Bone marrow smear — 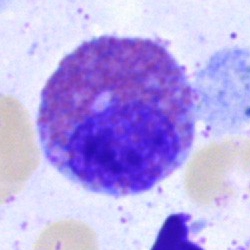

This is an eosinophilic granulocyte.